Single-cell crop · bone marrow smear · 40× oil immersion — 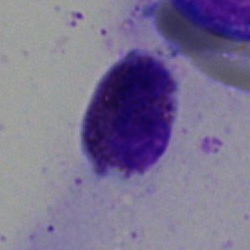
Q: What is shown here?
A: Artefact.